Brightfield microscopy, 40× oil immersion; May-Grünwald-Giemsa/Pappenheim stain; bone marrow aspirate smear:
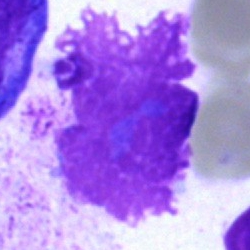An artifact.